Bone marrow aspirate smear
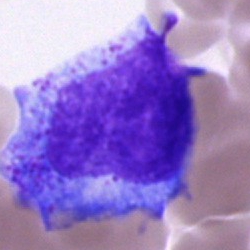

Showing a progranulocyte.